Bone marrow smear · 250 by 250 pixels · May-Grünwald-Giemsa/Pappenheim stain — 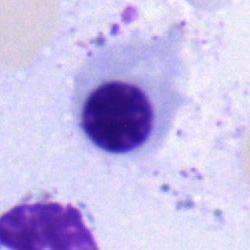Morphology → nucleated red blood cell.